Bone marrow smear
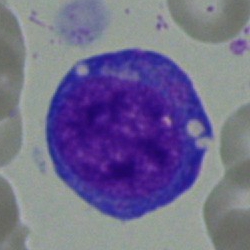
Q: What is shown here?
A: It is a progranulocyte.